Image size 250×250. Bone marrow aspirate smear: 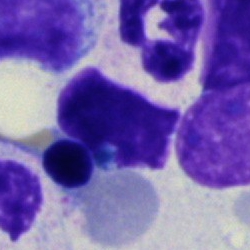

Cell type = normoblast.